Bone marrow smear.
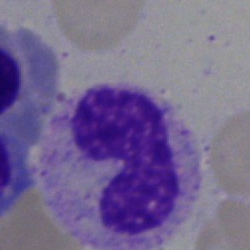 Morphology → neutrophil (segmented).